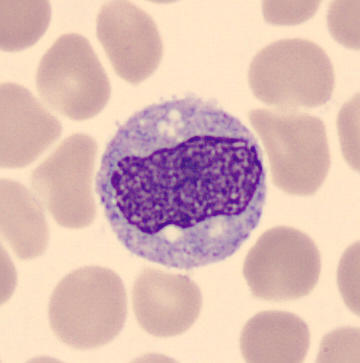
Specimen: peripheral blood film.
Cell type: monocyte.
Lineage: myeloid.